Bone marrow aspirate smear.
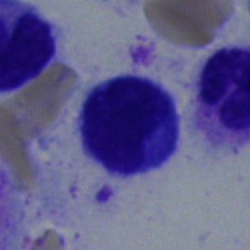 Q: What type of cell is this?
A: A lymphocyte.